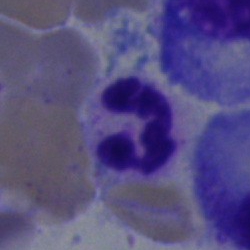
Specimen: bone marrow smear.
Classification: segmented neutrophil.